Bone marrow aspirate smear · MGG-stained · field centered on one cell.
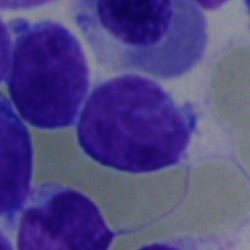 The classification is blast.